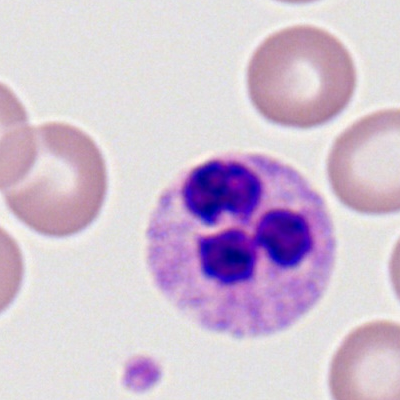 Impression → polymorphonuclear neutrophil.